Bone marrow smear — 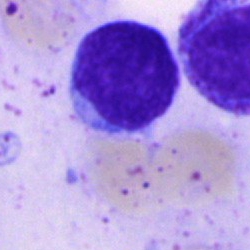

Classification — blast.